Bone marrow smear.
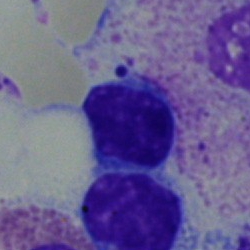Specimen: bone marrow aspirate smear.
Classification: lymphocyte.
Lineage: lymphoid.